Bone marrow aspirate smear · brightfield microscopy, 40× oil immersion · May-Grünwald-Giemsa stain — 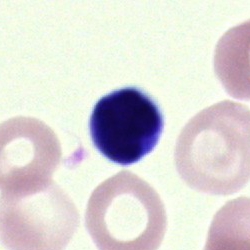 Artefact.